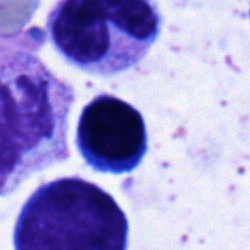
Q: Which cell type is shown here?
A: A band-form neutrophil.